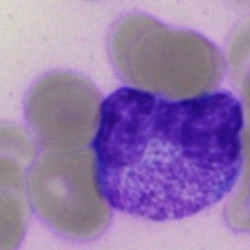
Q: Identify the cell.
A: It is a band neutrophil.